Bone marrow aspirate smear
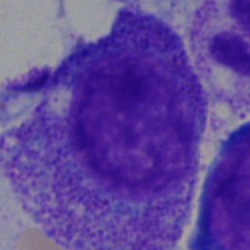 Showing a myelocyte.